Bone marrow aspirate smear — 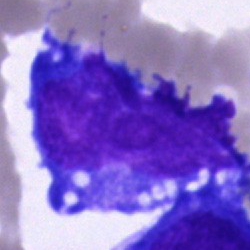

Cell type = blast.